Bone marrow smear; brightfield microscopy, 40× oil immersion.
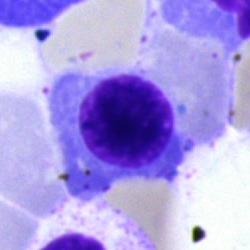 Showing a nucleated red cell.